250×250 px · bone marrow smear.
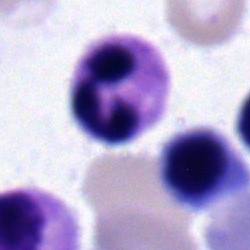
Specimen: bone marrow smear.
Morphological class: segmented neutrophil.
Lineage: myeloid.